Bone marrow smear
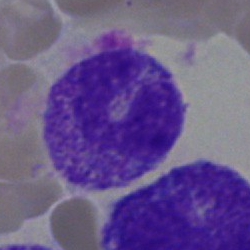

Impression — neutrophil (segmented).